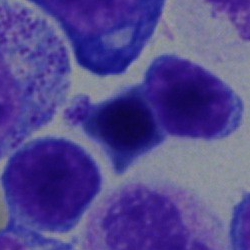
Q: Identify the cell.
A: This is a lymphocyte.